Bone marrow smear:
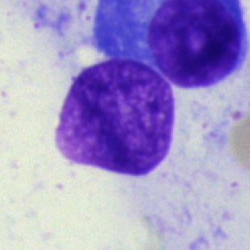Cell — artefact.